Bone marrow smear.
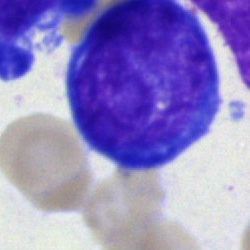Morphology consistent with an immature lymphocyte.